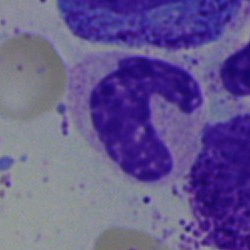

Cell type: neutrophil (band).